Bone marrow smear
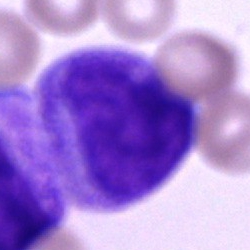 Impression — unidentifiable cell.